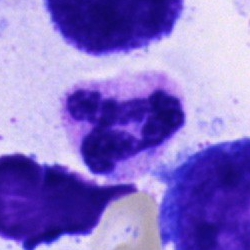
Q: Which cell type is shown here?
A: A polymorphonuclear neutrophil.